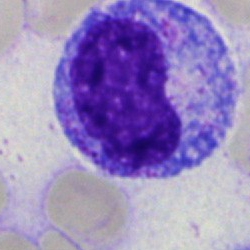
Bone marrow smear showing a progranulocyte.